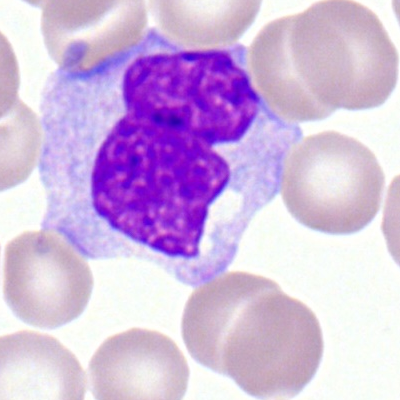 Morphology consistent with a monocyte.